Single-cell crop; bone marrow smear.
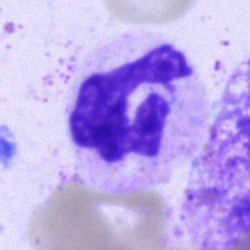
This is a polymorphonuclear neutrophil.